May-Grünwald-Giemsa/Pappenheim stain. Bone marrow aspirate smear: 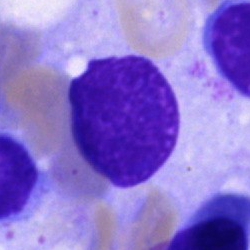 Morphology — artifact.